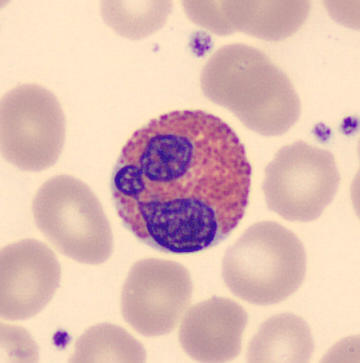

Image: Peripheral blood smear.
Cell at the center identified as an eosinophilic granulocyte.